Bone marrow smear.
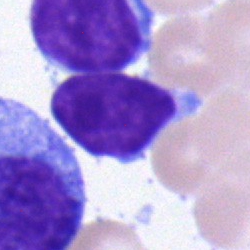
Q: Identify the cell.
A: A lymphocyte.